Cell of interest centered in the field. Bone marrow aspirate smear:
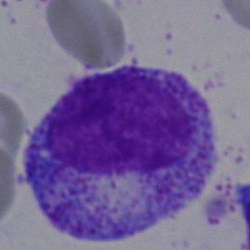
Morphological class: myelocyte.